Bone marrow aspirate smear · May-Grünwald-Giemsa stain · cropped around one cell: 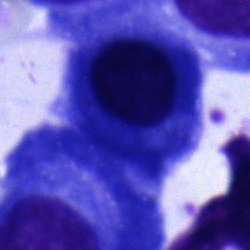 Specimen: bone marrow smear.
Cell: plasmacyte.
Lineage: lymphoid.